Bone marrow aspirate smear
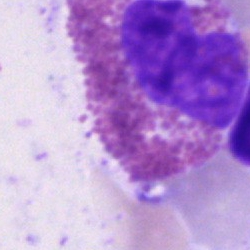
{"cell_type": "eosinophil", "lineage": "myeloid"}